Bone marrow aspirate smear
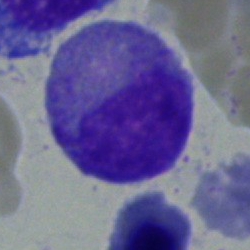
The cell shown is a myelocyte.